Bone marrow smear; cropped around one cell.
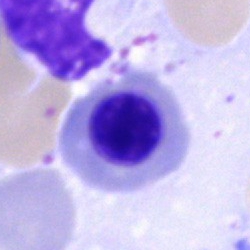

The cell type is erythroblast.